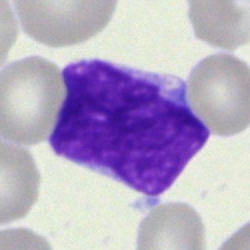Q: What is shown here?
A: Blast.